Bone marrow aspirate smear: 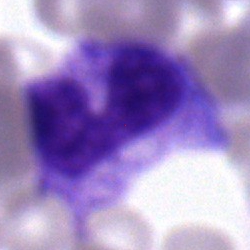 Band-form neutrophil.